Bone marrow aspirate smear · brightfield microscopy, 40× oil immersion · 250 by 250 pixels — 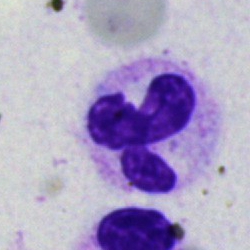

Morphological class — neutrophil (segmented).